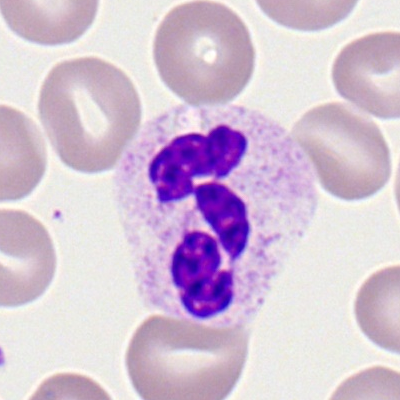 Peripheral blood smear showing a segmented neutrophil.